Bone marrow aspirate smear: 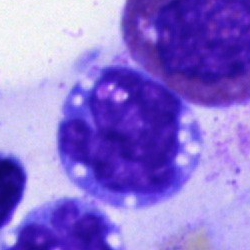 Q: What type of cell is this?
A: It is a monocyte.